40× objective, oil immersion · bone marrow smear — 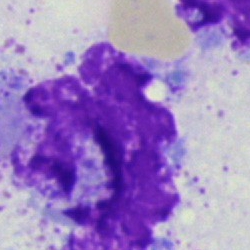
Cell at the center identified as an artefact.